Peripheral blood film:
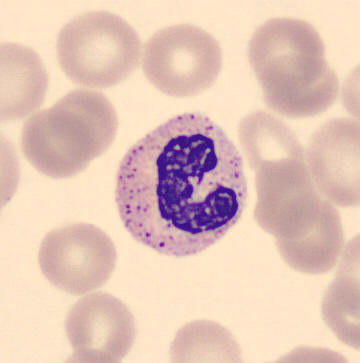
Morphology consistent with a band-form neutrophil.